Bone marrow smear; 40× oil immersion.
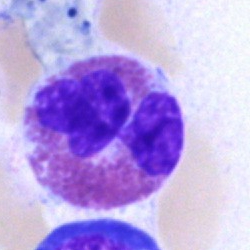

This is an eosinophil.